Bone marrow aspirate smear; Pappenheim-stained.
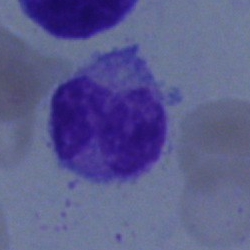A neutrophil (band).